Bone marrow aspirate smear. Single-cell crop
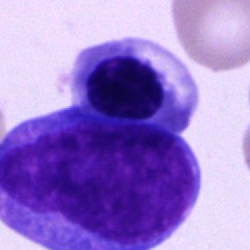

Morphology consistent with a blast cell.